Romanowsky stain · peripheral blood smear
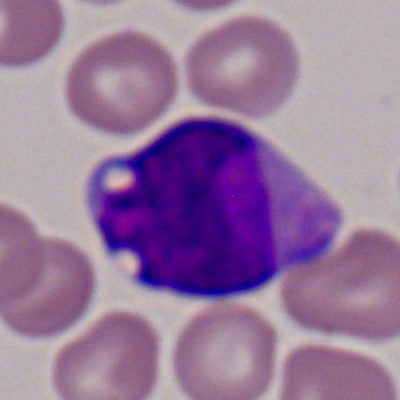
Morphological class = myeloid blast.